Pappenheim-stained · bone marrow smear · single-cell crop
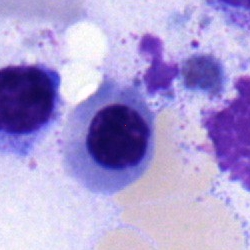
Morphological class = erythroblast.